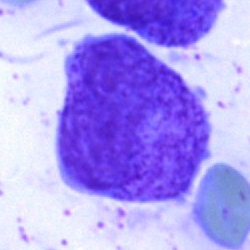
Promyelocyte.